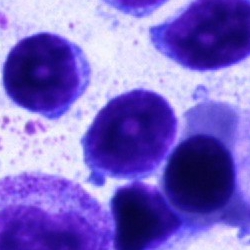Bone marrow aspirate smear, cell at the center — lymphocyte.